Peripheral blood smear. Field centered on one cell — 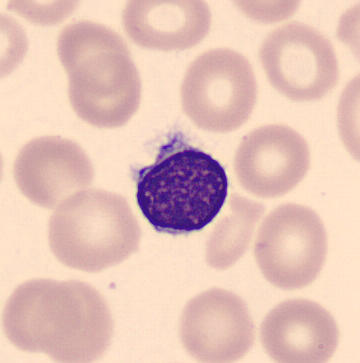 The cell is lymphocyte.